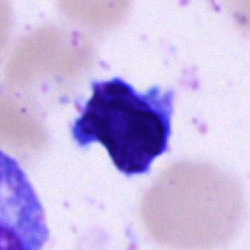
Morphological class = lymphocyte.